250×250. Bone marrow aspirate smear. May-Grünwald-Giemsa stain — 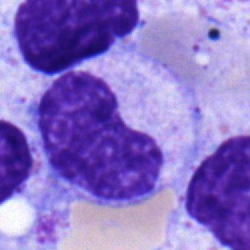Q: What type of cell is this?
A: This is a band neutrophil.